Bone marrow smear. Single-cell crop. 40× objective, oil immersion — 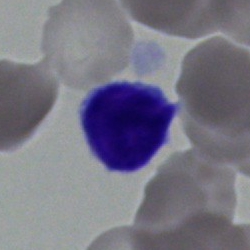Impression — lymphocyte.